Bone marrow smear; field centered on one cell; MGG-stained — 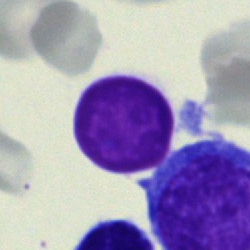 Cell: artifact.